Bone marrow smear:
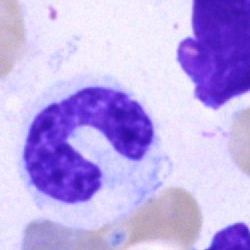 Cell type = neutrophil (band).